M8 digital microscope (Precipoint), 100× oil immersion · Romanowsky stain · peripheral blood smear.
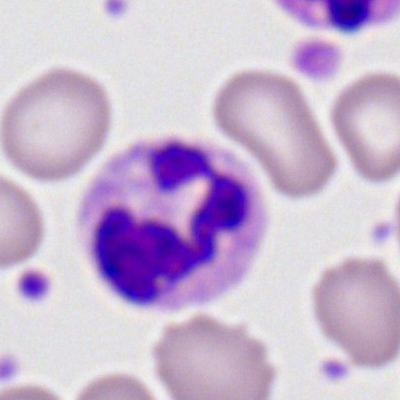Showing a neutrophil (segmented).